Bone marrow smear. May-Grünwald-Giemsa stain:
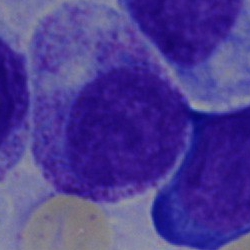 Classification — myelocyte.